250 by 250 pixels · brightfield microscopy, 40× oil immersion · bone marrow aspirate smear.
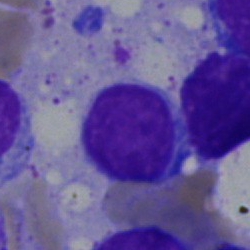

Specimen: bone marrow aspirate smear.
Classification: lymphocyte.
Lineage: lymphoid.